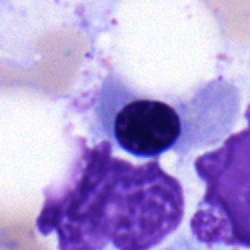 Cell — erythroblast.